250×250 · bone marrow smear — 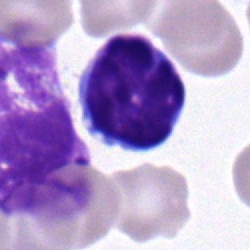
Cell — lymphocyte.